Cell of interest centered in the field; 250 by 250 pixels; bone marrow aspirate smear: 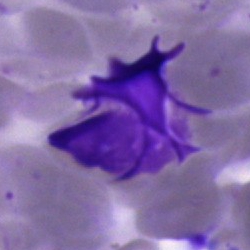
An artefact.